Peripheral blood film.
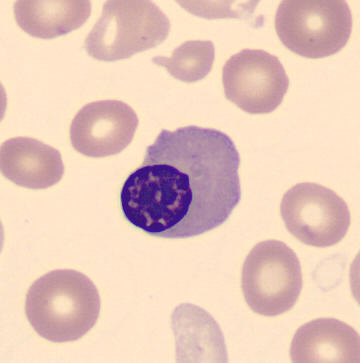
This is a nucleated red blood cell.